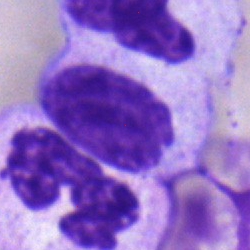

A metamyelocyte.